Bone marrow smear — 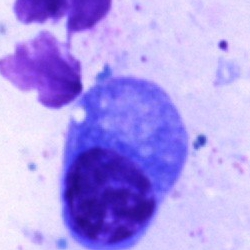Plasma cell.